Brightfield, 40× oil-immersion objective. Cell of interest centered in the field. Bone marrow smear:
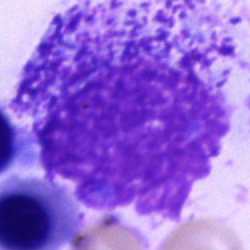Q: What is the morphological classification of this cell?
A: This is a promyelocyte.